Pappenheim-stained; bone marrow aspirate smear; brightfield microscopy, 40× oil immersion: 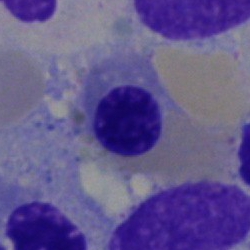

Cell — normoblast.